Image size 250×250; bone marrow smear — 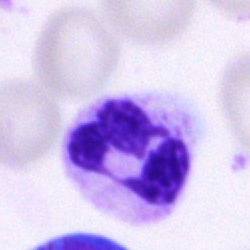 Cell = neutrophil (segmented).